40× oil immersion · cell of interest centered in the field · bone marrow smear:
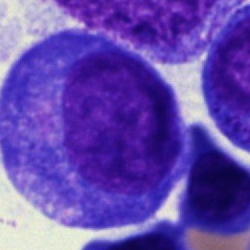

Cell at the center identified as a progranulocyte.